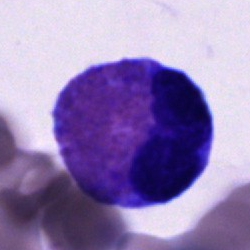The cell shown is an eosinophil.